Bone marrow smear.
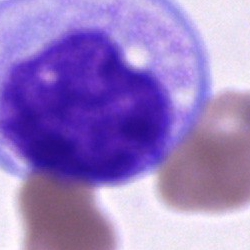 Morphological class — unidentifiable cell.